Bone marrow aspirate smear — 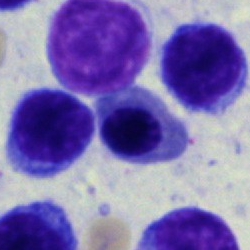
Nucleated red blood cell.